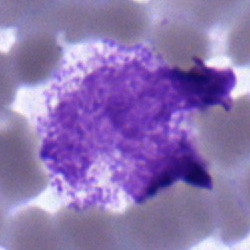
A segmented neutrophil.